Bone marrow aspirate smear; cell of interest centered in the field
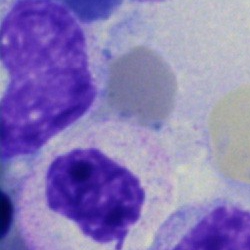 Morphological class — unidentifiable cell.